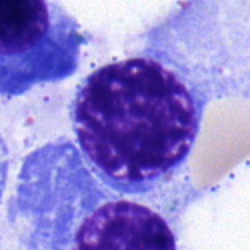

Morphology consistent with a normoblast.